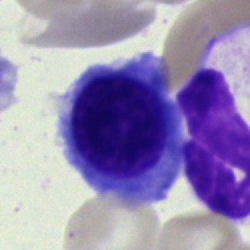Morphology — nucleated red cell.